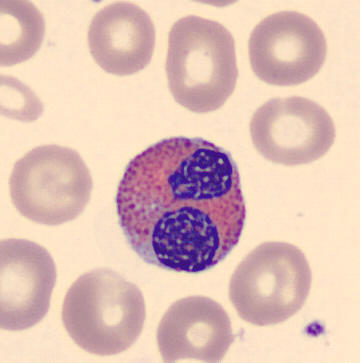An eosinophilic granulocyte.

Peripheral blood film.